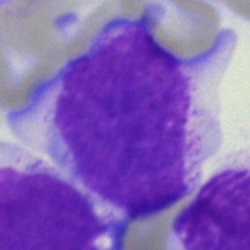 Specimen: bone marrow aspirate smear.
Classification: blast cell.